Bone marrow aspirate smear — 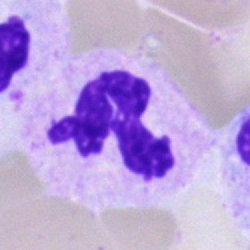 Morphological class: neutrophil (segmented).